Cell of interest centered in the field · bone marrow aspirate smear — 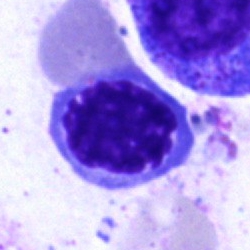
Morphology → nucleated red blood cell.